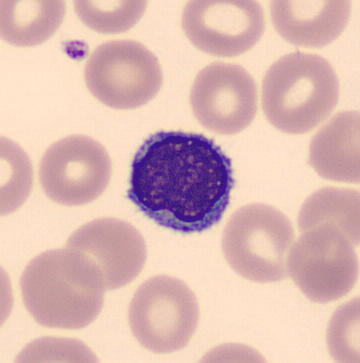

Image: Peripheral blood smear. May Grünwald-Giemsa stain. Classification: lymphocyte.